Bone marrow aspirate smear · single-cell crop · brightfield, 40× oil-immersion objective
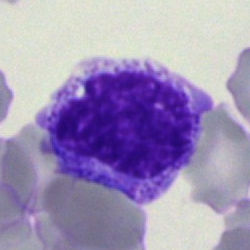

Myelocyte.